Bone marrow aspirate smear
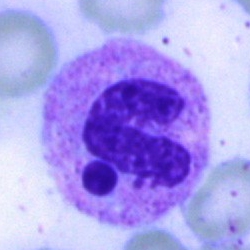Q: Which cell type is shown here?
A: A segmented neutrophil.